Bone marrow smear — 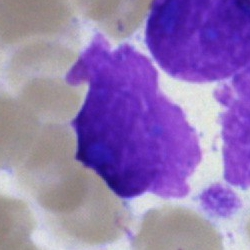 Specimen: bone marrow aspirate smear.
Cell type: artefact.